Bone marrow smear · May-Grünwald-Giemsa stain.
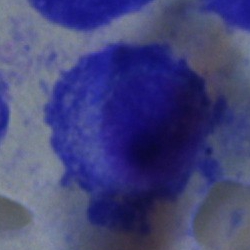
Q: What cell is this?
A: Plasmacyte.